Bone marrow smear; May-Grünwald-Giemsa stain; brightfield microscopy, 40× oil immersion:
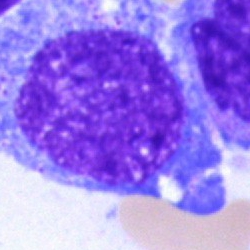 Cell at the center identified as a blast.